250×250 · bone marrow smear — 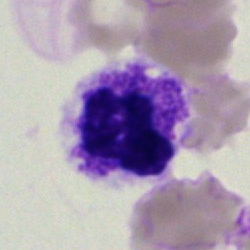

Morphology → polymorphonuclear neutrophil.